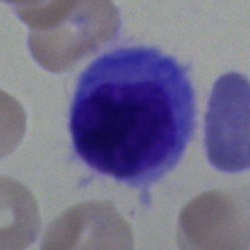
The morphological class is hairy cell.